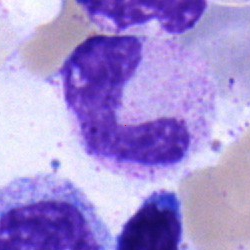Q: Identify the cell.
A: This is a band neutrophil.